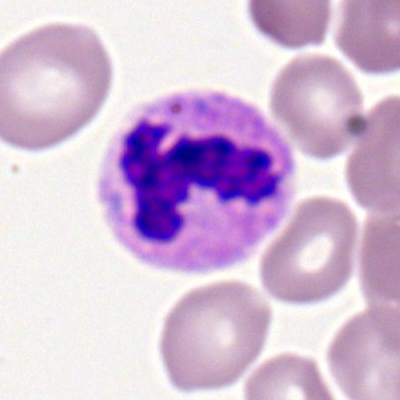
Morphology consistent with a polymorphonuclear neutrophil.